Bone marrow aspirate smear; MGG-stained — 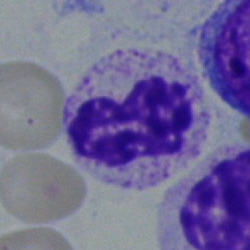
Morphological class: band neutrophil.